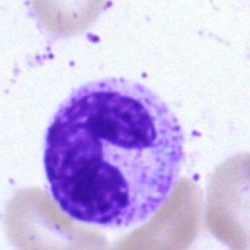

Cell type = band-form neutrophil.